Image size 250×250 · bone marrow smear
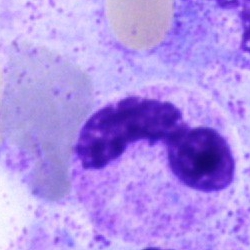
Cell — polymorphonuclear neutrophil.